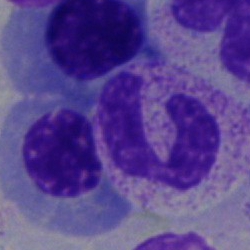
Morphology consistent with a segmented neutrophil.